Bone marrow aspirate smear.
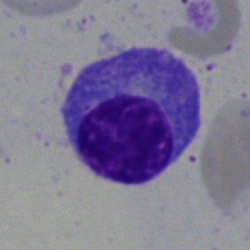

Cell type — plasma cell.